Bone marrow smear
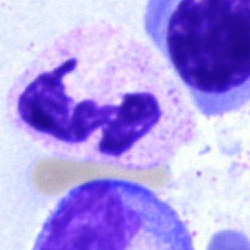

Specimen: bone marrow aspirate smear.
Classification: neutrophil (segmented).
Lineage: myeloid.